Bone marrow aspirate smear
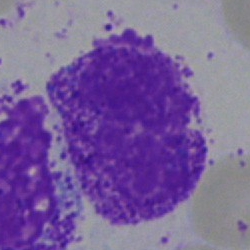 Specimen: bone marrow smear.
Morphological class: artefact.